Bone marrow aspirate smear — 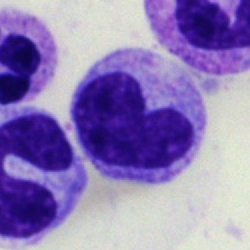 Classification: band neutrophil.